Single-cell crop. Bone marrow aspirate smear.
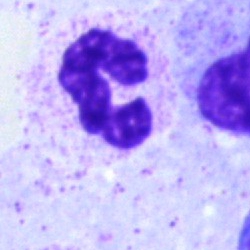Showing a neutrophil (segmented).